Bone marrow smear; May-Grünwald-Giemsa/Pappenheim stain:
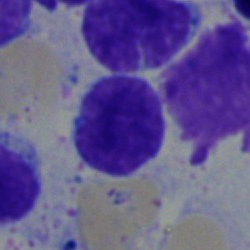 Cell at the center identified as a lymphocyte.